Bone marrow aspirate smear — 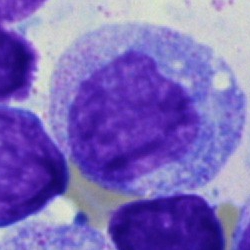 Impression — progranulocyte.